Bone marrow aspirate smear: 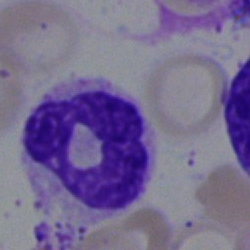Q: What is shown here?
A: It is a neutrophil (segmented).